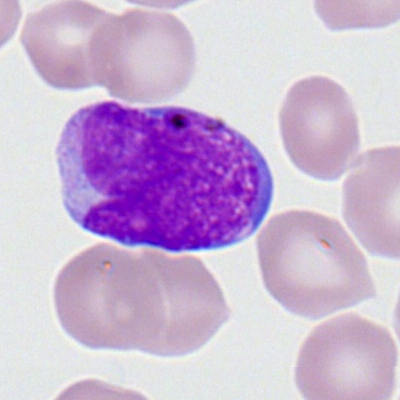 The cell shown is a myeloid blast.